Bone marrow aspirate smear
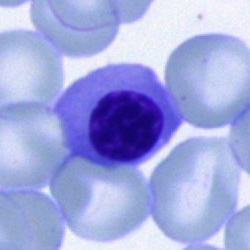
Impression — normoblast.